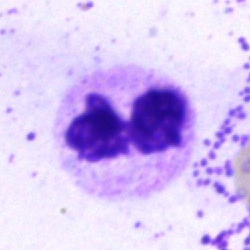Specimen: bone marrow smear.
Morphological class: polymorphonuclear neutrophil.